Bone marrow aspirate smear: 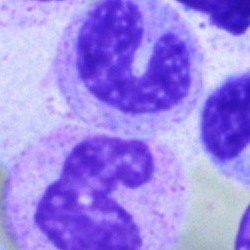

Cell — band neutrophil.